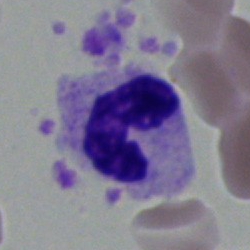
Morphology consistent with a neutrophil (segmented).